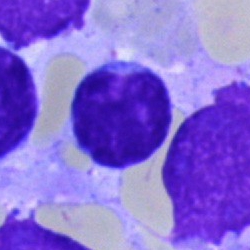Classification: lymphocyte.